May-Grünwald-Giemsa/Pappenheim stain. Image size 250×250. Bone marrow aspirate smear: 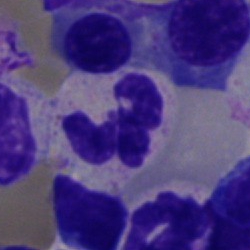

Showing a segmented neutrophil.